Bone marrow aspirate smear:
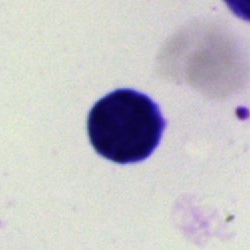

{"cell_type": "lymphocyte"}